Bone marrow smear: 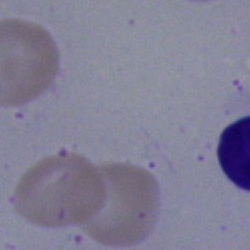 An artefact.